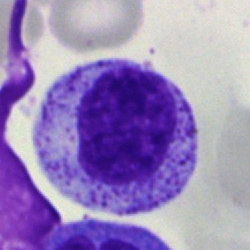 Bone marrow smear showing a myelocyte.